Bone marrow smear.
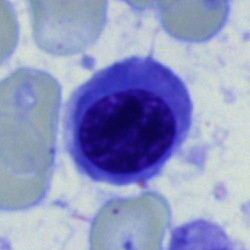
{"cell_type": "nucleated red cell", "lineage": "erythroid"}